250×250 · May-Grünwald-Giemsa stain · bone marrow aspirate smear:
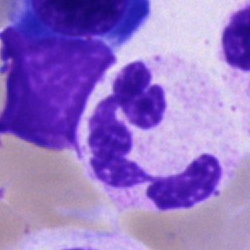 Cell type: segmented neutrophil.